Bone marrow smear — 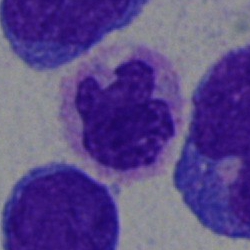

Morphology consistent with a polymorphonuclear neutrophil.